Bone marrow aspirate smear — 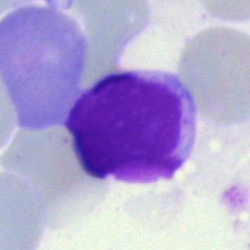

Q: What cell is this?
A: It is a lymphocyte.